Bone marrow smear — 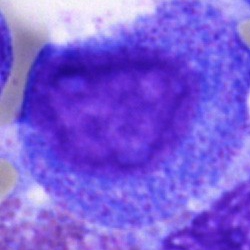The cell shown is a progranulocyte.